Peripheral blood film · cell of interest centered in the field: 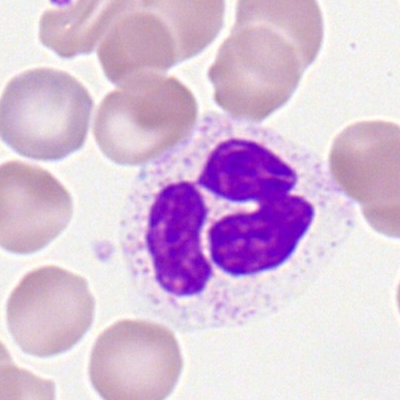
Q: What is shown here?
A: It is a neutrophil (segmented).